Bone marrow aspirate smear: 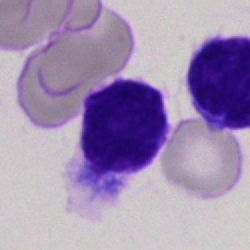

Morphology → lymphocyte.